Field centered on one cell; bone marrow aspirate smear: 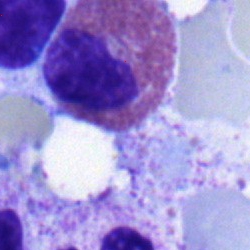

Eosinophilic granulocyte.